Bone marrow smear · Pappenheim-stained — 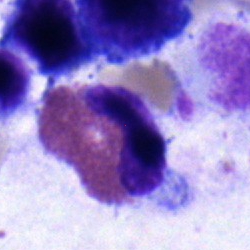 Specimen: bone marrow aspirate smear.
Classification: eosinophil.
Lineage: myeloid.